Bone marrow aspirate smear.
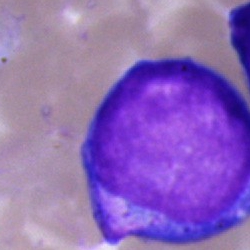 Morphological class: blast cell.